Bone marrow smear.
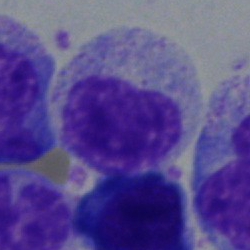
Metamyelocyte.